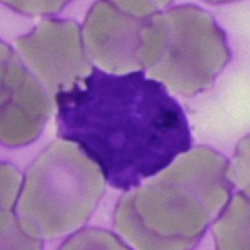

An artefact.